Bone marrow aspirate smear. 250×250. 40× objective, oil immersion: 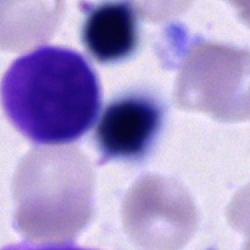Showing an unidentifiable cell.